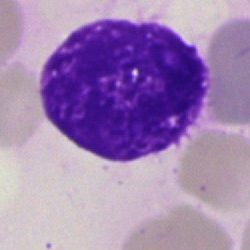The morphological class is artefact.